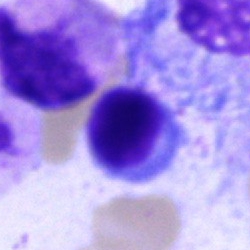 Cell = lymphocyte.